Bone marrow smear — 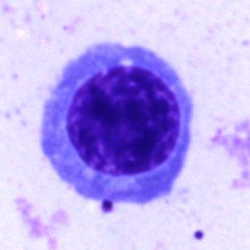 Cell type = nucleated red blood cell.